250×250 · bone marrow smear.
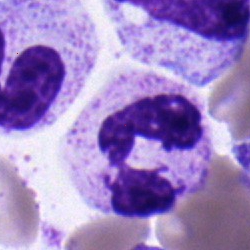Cell at the center identified as a segmented neutrophil.